Bone marrow aspirate smear; MGG-stained:
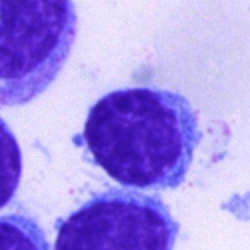

Specimen: bone marrow smear.
Cell type: lymphocyte.
Lineage: lymphoid.